250 by 250 pixels; May-Grünwald-Giemsa/Pappenheim stain; bone marrow smear — 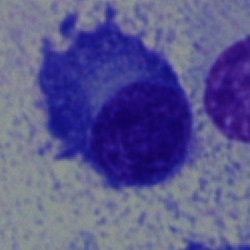This is a plasmacyte.